Bone marrow aspirate smear.
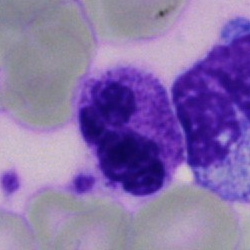 The cell shown is a neutrophil (segmented).